Peripheral blood smear; field centered on one cell: 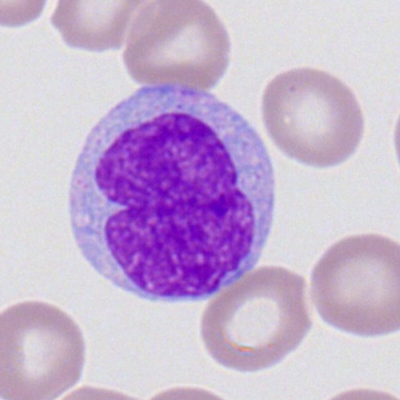Cell at the center identified as a monocyte.